Bone marrow smear: 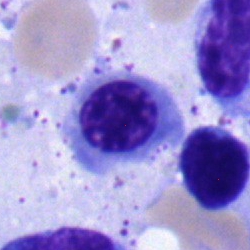 Morphology consistent with a nucleated red cell.